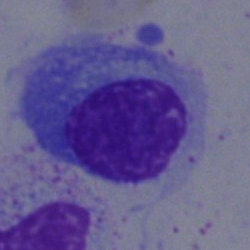

Bone marrow smear showing a plasmacyte.